Bone marrow smear; brightfield, 40× oil-immersion objective; 250×250 — 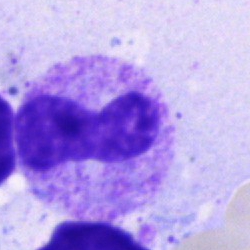
Impression — neutrophil (band).